Bone marrow aspirate smear: 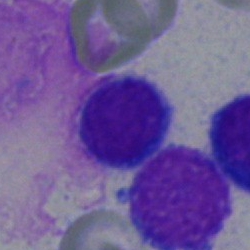The cell shown is a lymphocyte.